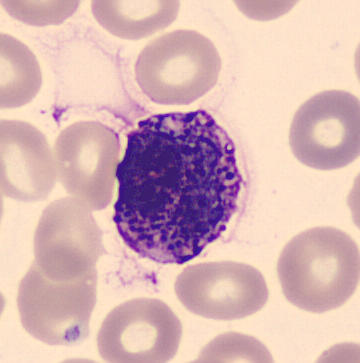Impression — basophil.